Bone marrow aspirate smear; May-Grünwald-Giemsa stain; 250 by 250 pixels: 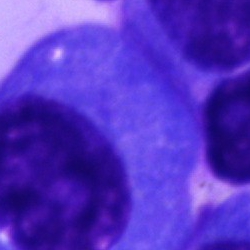

Morphology — plasmacyte.